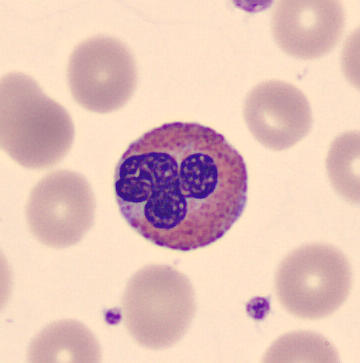Acquisition: Peripheral blood film.
Morphology → eosinophil.